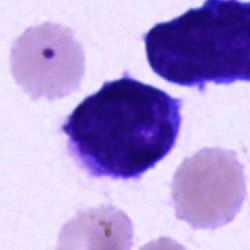

A blast on a bone marrow smear.